Bone marrow aspirate smear:
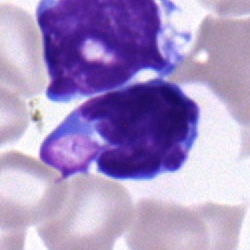 Specimen: bone marrow aspirate smear.
Classification: lymphocyte.